Bone marrow smear.
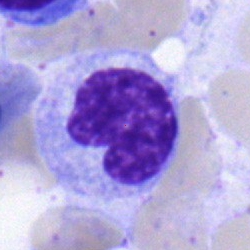The cell shown is a monocyte.